MGG-stained. Bone marrow smear:
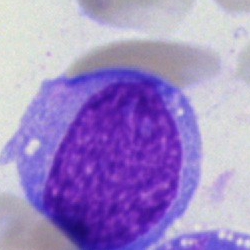
Morphology consistent with a blast.